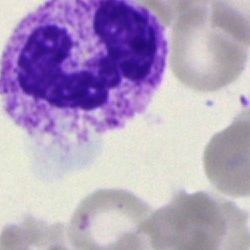
A neutrophil (segmented).